Brightfield, 100× oil-immersion objective · peripheral blood smear:
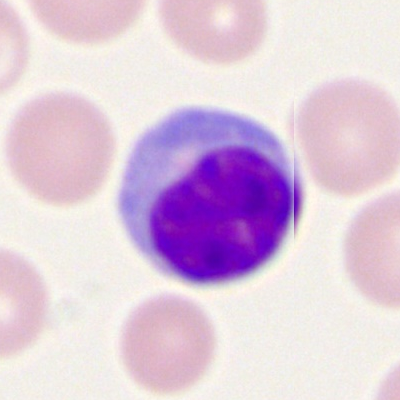

Q: Which cell type is shown here?
A: A lymphocyte.